Bone marrow aspirate smear. Image size 250×250:
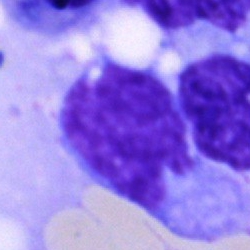Classification = artefact.